Bone marrow smear; 40× oil immersion — 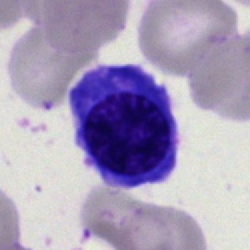 Nucleated red cell.